Bone marrow smear:
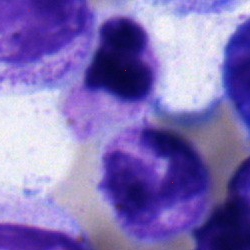Polymorphonuclear neutrophil.